Bone marrow aspirate smear: 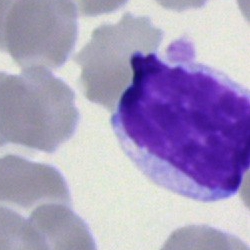
Morphology → lymphocyte.